Field centered on one cell · bone marrow aspirate smear: 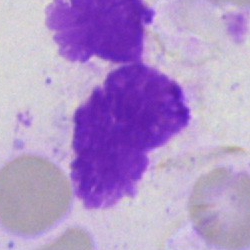 Impression — artifact.